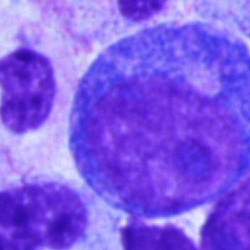 Progranulocyte.